Bone marrow aspirate smear
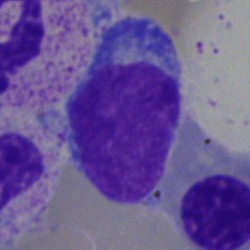 Q: What is the morphological classification of this cell?
A: This is a lymphocyte.